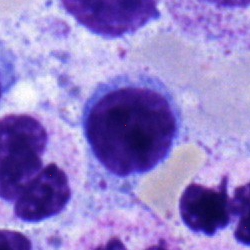 Specimen: bone marrow smear.
Classification: lymphocyte.